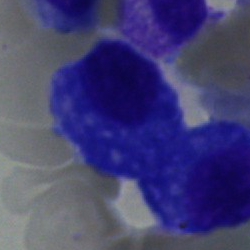 Specimen: bone marrow aspirate smear.
Cell: plasma cell.
Lineage: lymphoid.